Bone marrow smear. Brightfield, 40× oil-immersion objective — 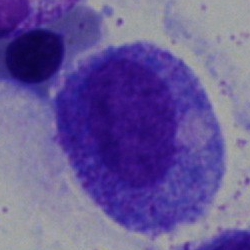Morphological class = progranulocyte.